Bone marrow aspirate smear:
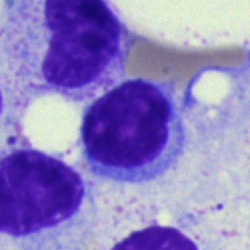
Specimen: bone marrow aspirate smear.
Cell: lymphocyte.